Bone marrow smear:
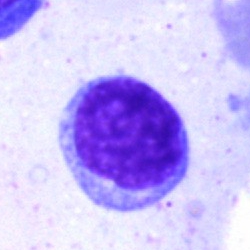

The morphological class is lymphocyte.